Bone marrow aspirate smear; 40× objective, oil immersion
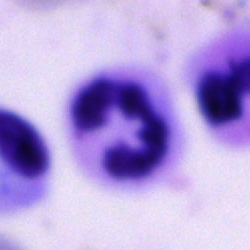
Neutrophil (segmented).